Image size 250×250 · bone marrow smear · 40× oil immersion — 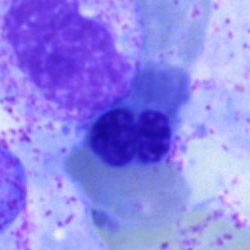

Morphological class — erythroblast.